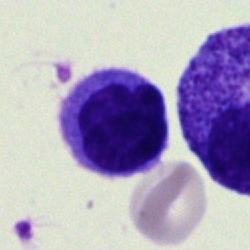

This is a lymphocyte.